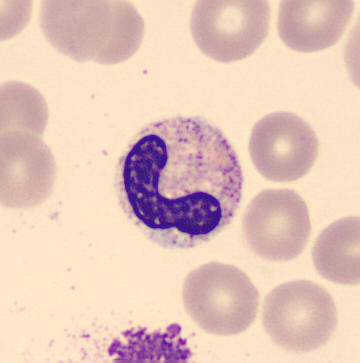Acquisition: Automated cell imaging (CellaVision DM96) · peripheral blood smear.
Cell at the center identified as a band neutrophil.